Bone marrow aspirate smear: 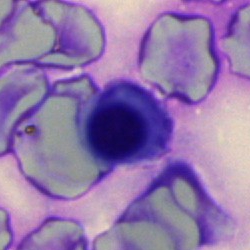 Morphology — erythroblast.